Bone marrow aspirate smear — 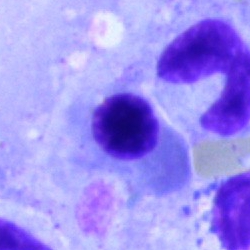{"cell_type": "normoblast", "lineage": "erythroid"}